Brightfield microscopy, 40× oil immersion · bone marrow smear.
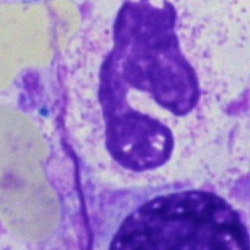

Morphological class = artifact.